Peripheral blood film: 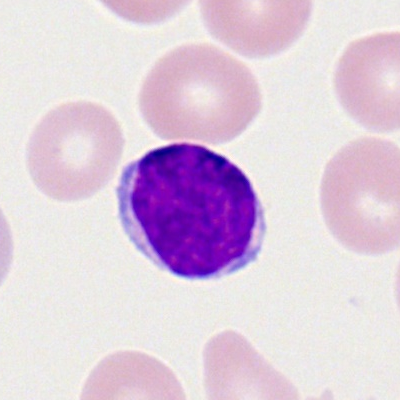The cell shown is a lymphocyte.